Bone marrow smear. 40× oil immersion. Field centered on one cell — 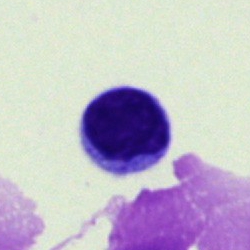

Morphology consistent with a lymphocyte.